Brightfield microscopy, 40× oil immersion. Bone marrow aspirate smear: 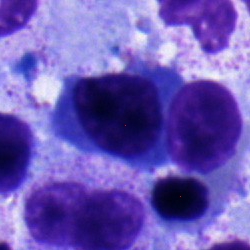
Q: What is shown here?
A: It is a normoblast.